100× oil immersion, 14.14 px/µm · peripheral blood film · 400 by 400 pixels — 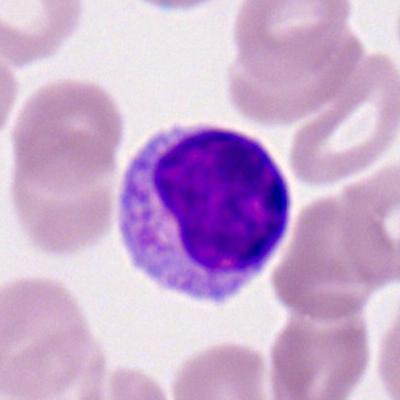 Impression — typical lymphocyte.